Bone marrow aspirate smear.
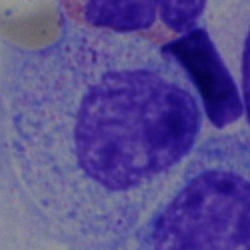

Showing a myelocyte.